Bone marrow smear: 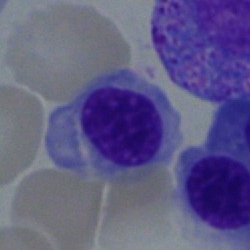Morphological class — normoblast.